Bone marrow smear · 250 by 250 pixels · field centered on one cell — 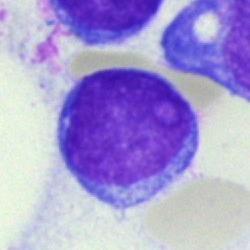 Cell type = blast.